Bone marrow smear: 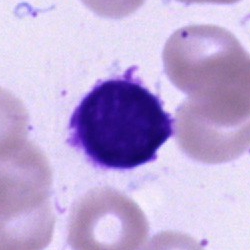
This is a lymphocyte.